Bone marrow smear.
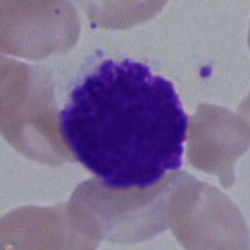 An artefact.